Romanowsky-stained. Peripheral blood smear — 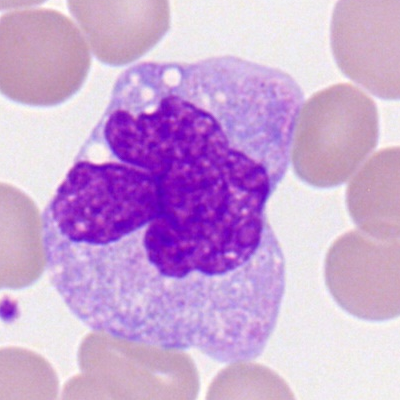 Showing a monocyte.